Bone marrow aspirate smear · cell of interest centered in the field:
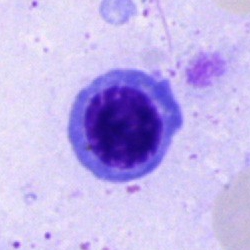
Specimen: bone marrow aspirate smear.
Cell type: erythroblast.